May-Grünwald-Giemsa stain · bone marrow aspirate smear: 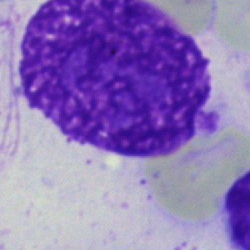Impression → artifact.